Bone marrow aspirate smear:
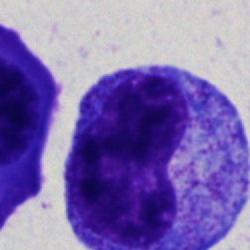Q: What cell is this?
A: This is a progranulocyte.